Bone marrow aspirate smear:
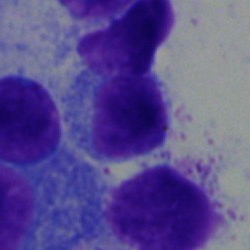
Classification: lymphocyte.